Bone marrow aspirate smear — 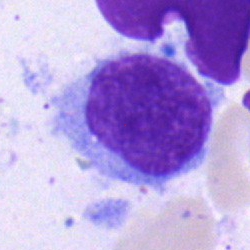
Hairy cell.